Image size 250×250. Bone marrow aspirate smear.
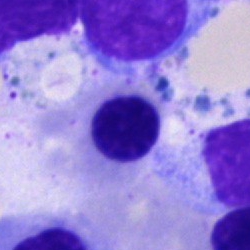
Morphological class = normoblast.